Bone marrow smear; field centered on one cell: 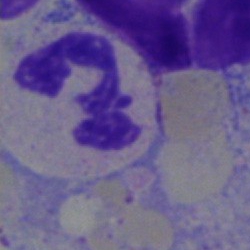
Classification — polymorphonuclear neutrophil.